Bone marrow aspirate smear: 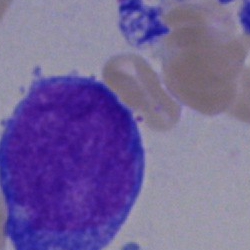 Specimen: bone marrow aspirate smear.
Cell: blast.